May-Grünwald-Giemsa/Pappenheim stain; bone marrow aspirate smear: 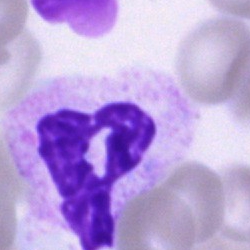 Cell = neutrophil (segmented).